Bone marrow aspirate smear; 250 by 250 pixels; single-cell crop:
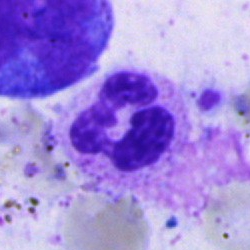

The cell is neutrophil (segmented).